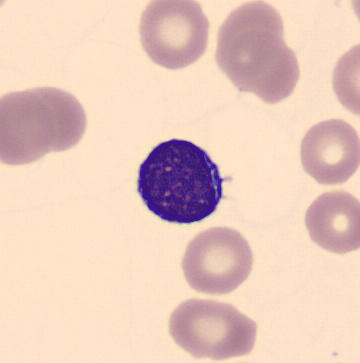

Imaged on a CellaVision DM96 analyser; peripheral blood smear; 360×363 px.
Cell at the center identified as a lymphocyte.